Bone marrow smear: 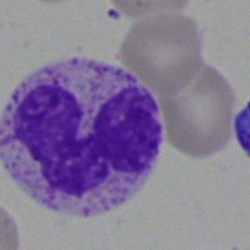

Classification — neutrophil (segmented).